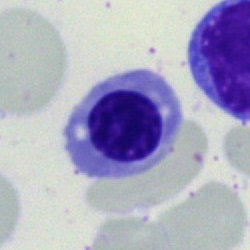 Q: Which cell type is shown here?
A: Nucleated red blood cell.